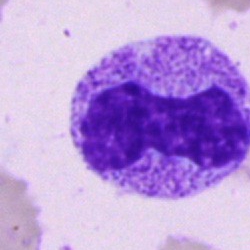
Q: What is shown here?
A: A stab cell.